Bone marrow smear. 250 by 250 pixels
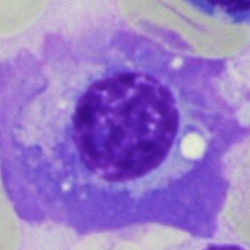Morphology → plasma cell.